Bone marrow aspirate smear — 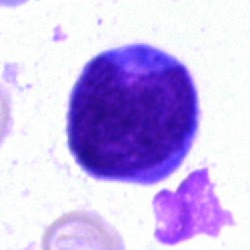

The cell type is blast.